Bone marrow smear: 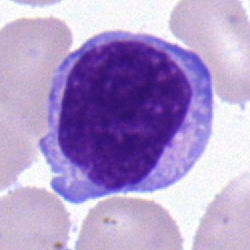
Q: Which cell type is shown here?
A: It is a lymphocyte.